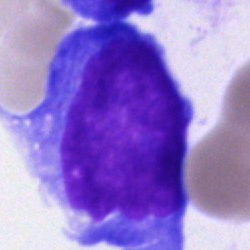
This is a blast.